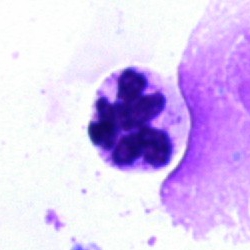Morphology consistent with a neutrophil (segmented).